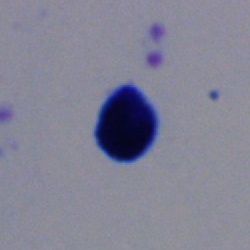
Impression — lymphocyte.